MGG-stained. 40× oil immersion. Bone marrow smear — 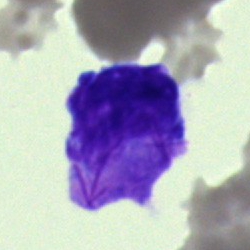Q: What cell is this?
A: It is a cell with bundled Auer rods.